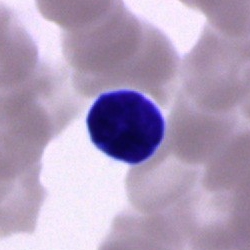Showing a lymphocyte.